Bone marrow smear
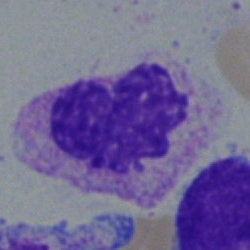Morphology → segmented neutrophil.